Bone marrow smear · field centered on one cell · May-Grünwald-Giemsa/Pappenheim stain — 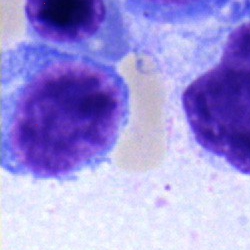A plasmacyte.